Cropped around one cell; bone marrow aspirate smear.
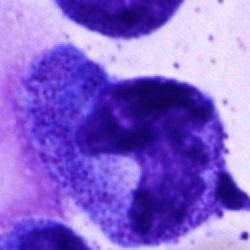

The cell shown is a promyelocyte.